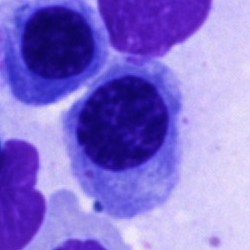
Morphology — normoblast.